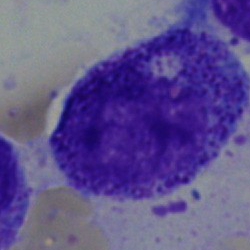

The classification is myelocyte.